Bone marrow smear
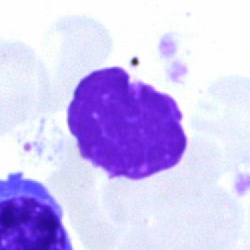
Showing an artifact.